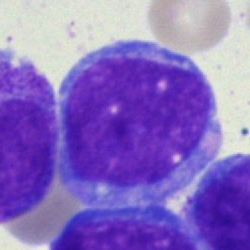

The morphological class is blast.